Bone marrow aspirate smear
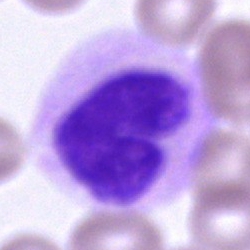
Showing an unidentifiable cell.